Bone marrow smear; 250 by 250 pixels; field centered on one cell:
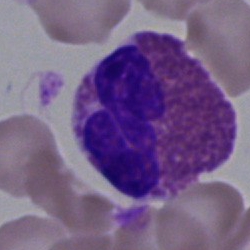

{"cell_type": "eosinophilic granulocyte", "lineage": "myeloid"}